Single-cell crop. Peripheral blood film:
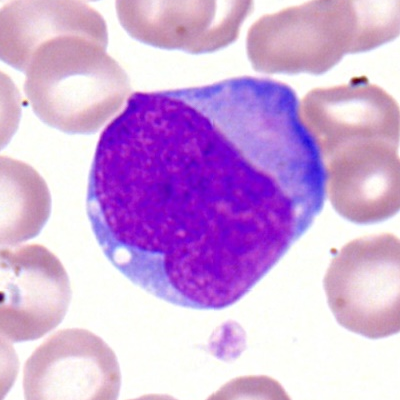
{"cell_type": "myeloid blast", "lineage": "myeloid"}